Bone marrow aspirate smear; May-Grünwald-Giemsa stain; image size 250×250 — 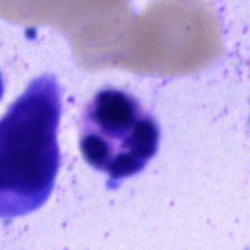

A neutrophil (segmented).